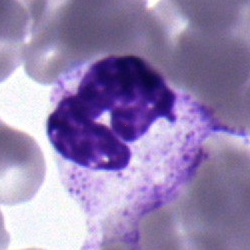

Q: What cell is this?
A: A polymorphonuclear neutrophil.